Bone marrow smear
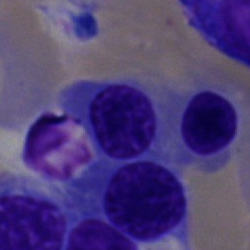
Cell type: nucleated red cell.